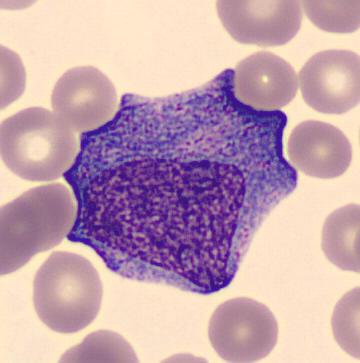The cell type is progranulocyte. Image: Peripheral blood smear.